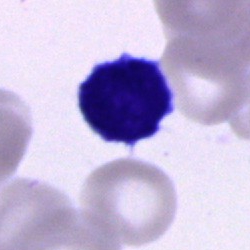
Q: What type of cell is this?
A: This is a lymphocyte.